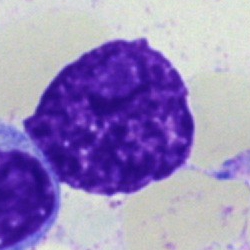

Cell type: artifact.